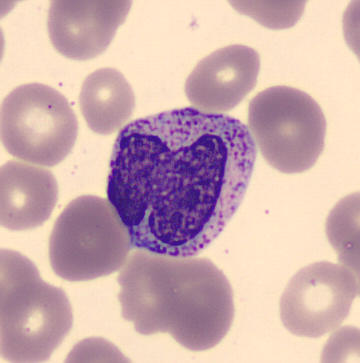

Acquisition: Imaged on a CellaVision DM96 analyser.

Specimen: peripheral blood film.
Classification: metamyelocyte.
Lineage: myeloid.